Bone marrow smear — 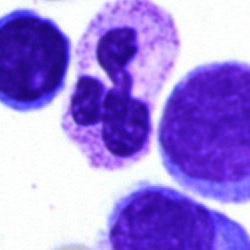

Cell — segmented neutrophil.